250×250 px; brightfield, 40× oil-immersion objective; bone marrow smear
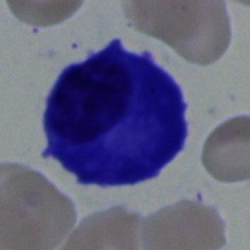
Plasma cell.